Cell of interest centered in the field; peripheral blood smear
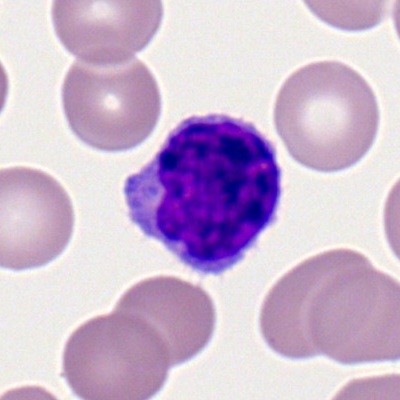
Q: Which cell type is shown here?
A: This is a lymphocyte.